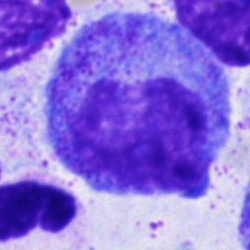
Q: What type of cell is this?
A: This is a progranulocyte.